Peripheral blood smear: 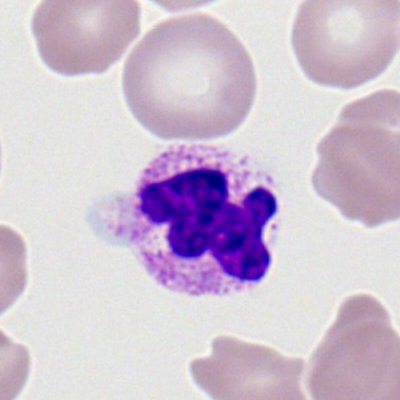

Cell type: segmented neutrophil.